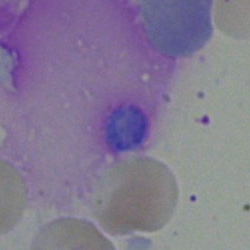Impression — artefact.